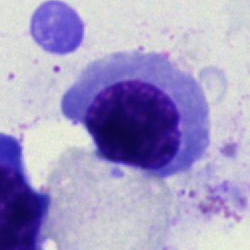
Specimen: bone marrow smear.
Morphological class: normoblast.